Cell of interest centered in the field. Bone marrow aspirate smear.
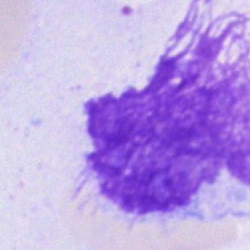 Showing an artefact.